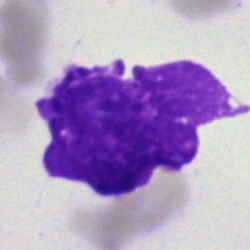

An artefact.